250×250 · bone marrow smear — 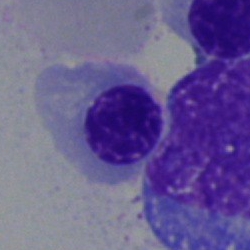Q: What cell is this?
A: An erythroblast.